Bone marrow smear; 250×250 px:
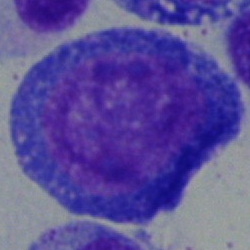
This is a promyelocyte.